Peripheral blood smear:
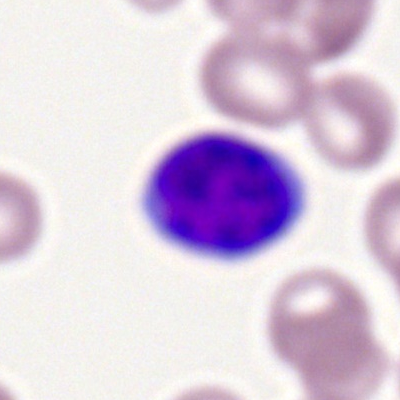 The cell shown is a lymphocyte.